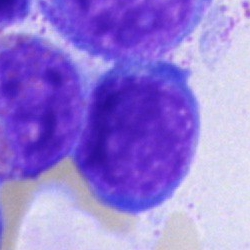

Bone marrow aspirate smear, cell at the center — nucleated red cell.